Pappenheim-stained; bone marrow aspirate smear; 40× oil immersion — 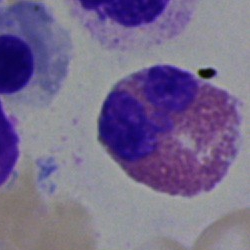Q: Which cell type is shown here?
A: Eosinophil.